MGG-stained. Bone marrow aspirate smear:
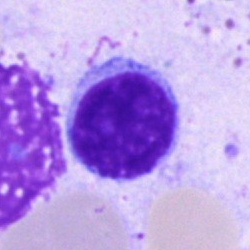 Lymphocyte.